Bone marrow aspirate smear. Single-cell crop. Pappenheim-stained
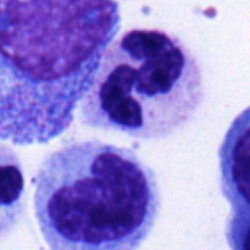 Impression — neutrophil (segmented).